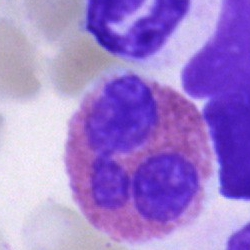
Classification: eosinophil.